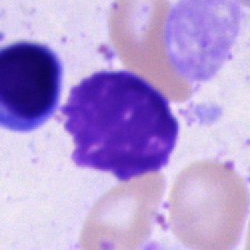 Classification — artefact.